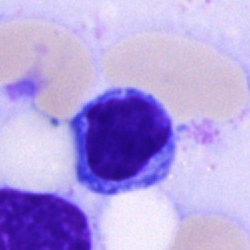The cell type is lymphocyte.